Brightfield microscopy, 40× oil immersion · bone marrow smear · single-cell crop:
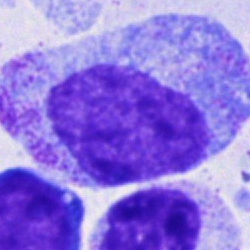
The cell shown is a promyelocyte.